Bone marrow aspirate smear
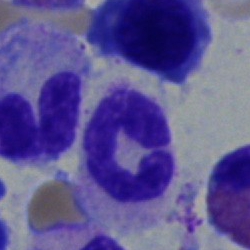
Morphological class — polymorphonuclear neutrophil.